Bone marrow smear
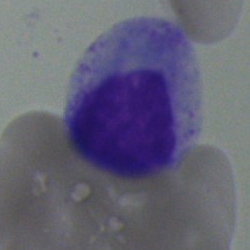

This is a plasma cell.